Bone marrow smear; 250×250 px
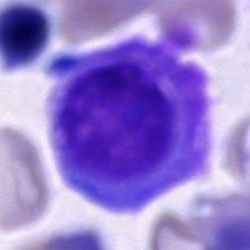

Plasmacyte.